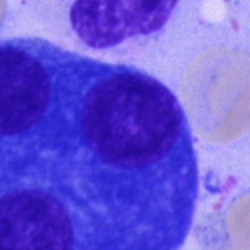

Specimen: bone marrow aspirate smear.
Classification: plasma cell.